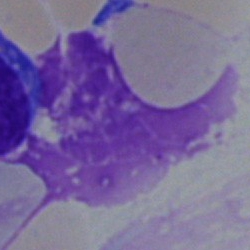The cell type is artefact.